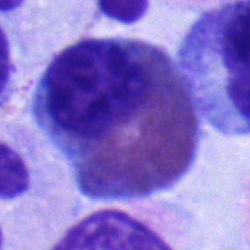

Q: What type of cell is this?
A: It is an eosinophil.